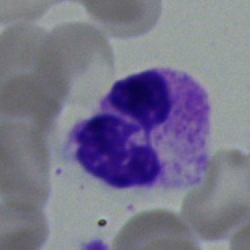 Single-cell crop from a bone marrow smear: polymorphonuclear neutrophil.